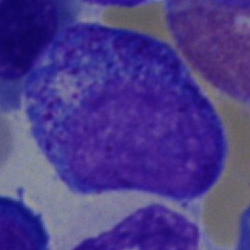

Cell at the center identified as a promyelocyte.